MGG-stained. Bone marrow smear:
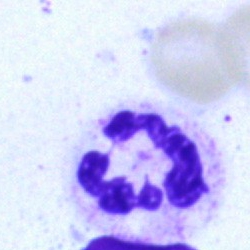

Q: What is the morphological classification of this cell?
A: Polymorphonuclear neutrophil.